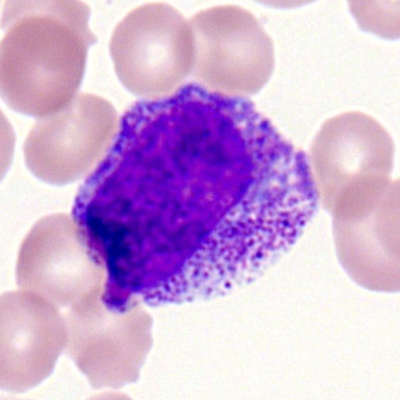Impression → myelocyte.